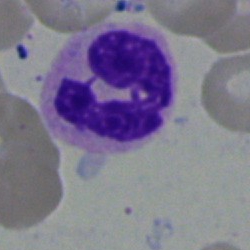

Q: Identify the cell.
A: It is a segmented neutrophil.